Image size 250×250. Bone marrow aspirate smear
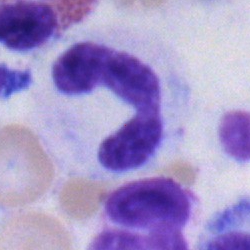Impression — band neutrophil.